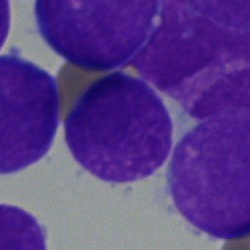

A blast on a bone marrow smear.